Cropped around one cell; bone marrow aspirate smear.
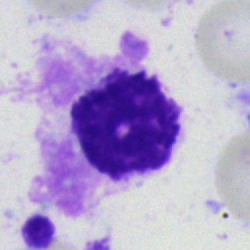

The cell shown is an artefact.